Bone marrow aspirate smear.
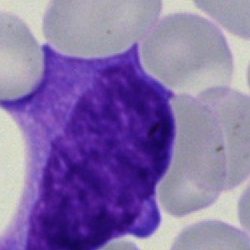 Morphology — blast cell.